Bone marrow aspirate smear; 40× objective, oil immersion
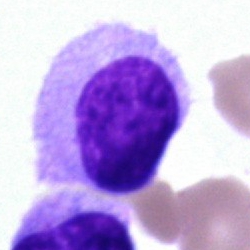
Classification: hairy cell.